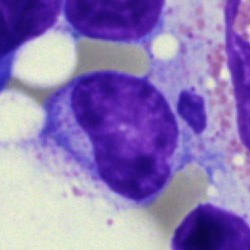
Morphology consistent with a lymphocyte.